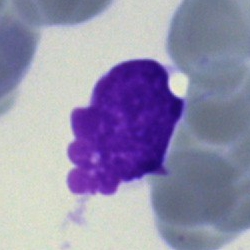

An artifact.